Bone marrow smear: 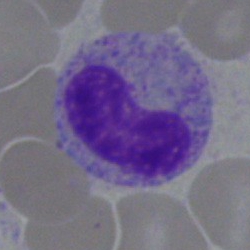Impression → band neutrophil.